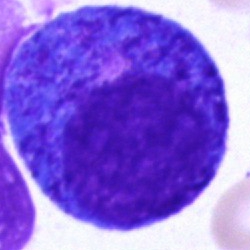Specimen: bone marrow smear.
Classification: promyelocyte.